MGG-stained; bone marrow smear; image size 250×250 — 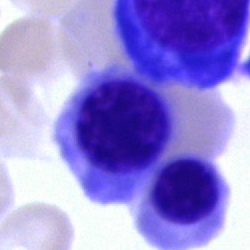 Showing a normoblast.